Peripheral blood smear:
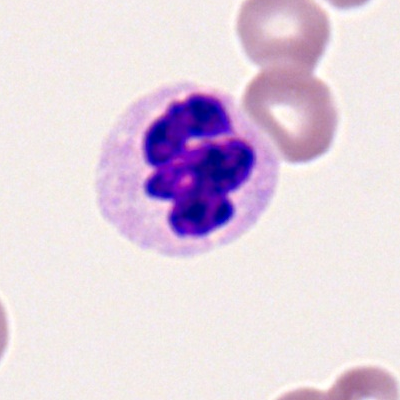

Polymorphonuclear neutrophil.